Cell of interest centered in the field; peripheral blood smear.
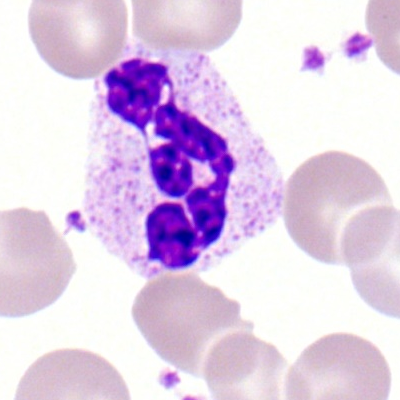Segmented neutrophil.